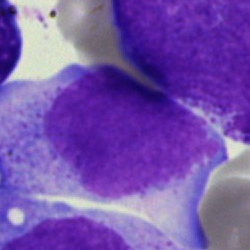 Morphology consistent with a blast.